Brightfield, 40× oil-immersion objective; bone marrow aspirate smear: 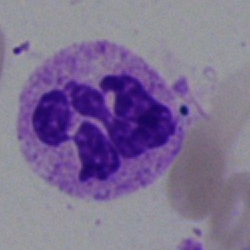

Q: Which cell type is shown here?
A: This is a segmented neutrophil.